Bone marrow smear · May-Grünwald-Giemsa stain · cell of interest centered in the field — 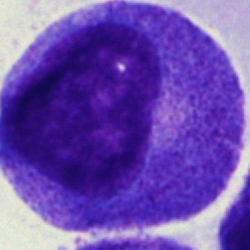The cell shown is a progranulocyte.